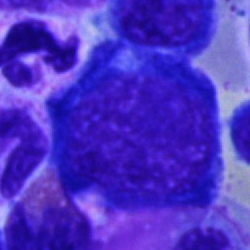
Cell: nucleated red blood cell.